Field centered on one cell; peripheral blood film
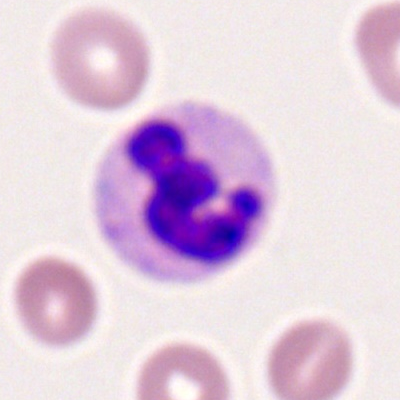
Morphological class = polymorphonuclear neutrophil.